Bone marrow aspirate smear:
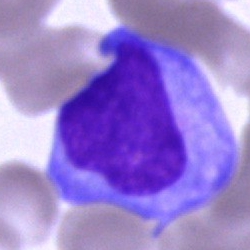Q: What type of cell is this?
A: This is a monocyte.